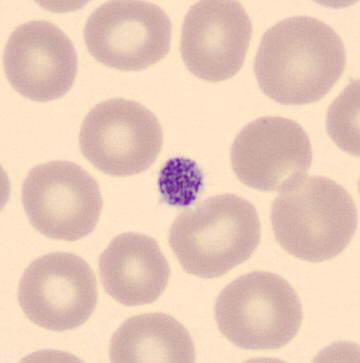Morphology → platelet.